Bone marrow aspirate smear:
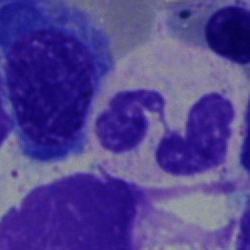

Morphology → neutrophil (segmented).